Bone marrow aspirate smear — 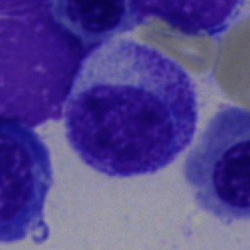
Morphology → progranulocyte.